Brightfield, 40× oil-immersion objective; single-cell crop; bone marrow smear — 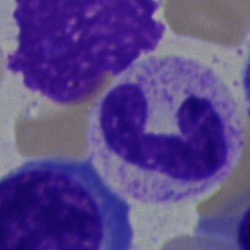 Morphology consistent with a stab cell.